Field centered on one cell; bone marrow aspirate smear.
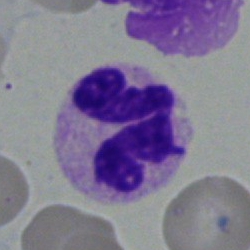

Cell at the center identified as a polymorphonuclear neutrophil.